Bone marrow smear. May-Grünwald-Giemsa/Pappenheim stain:
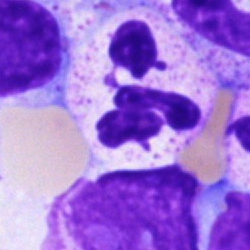
Q: Identify the cell.
A: It is a polymorphonuclear neutrophil.